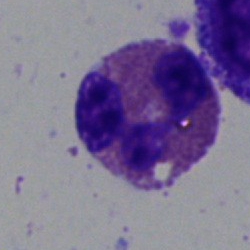

Q: Which cell type is shown here?
A: Eosinophil.